Peripheral blood smear · cropped around one cell: 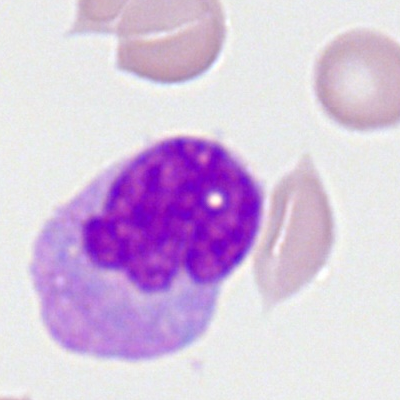 Showing a monocyte.